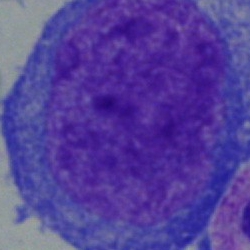
Showing a blast.